Bone marrow smear; May-Grünwald-Giemsa/Pappenheim stain — 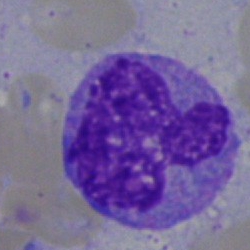

Q: What is the morphological classification of this cell?
A: It is a monocyte.